May-Grünwald-Giemsa/Pappenheim stain; bone marrow aspirate smear
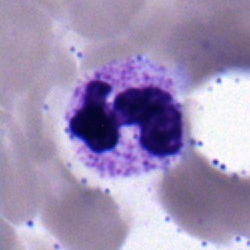 The morphological class is myelocyte.